Bone marrow aspirate smear · 250×250: 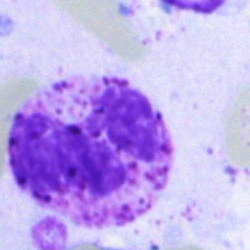
This is a basophilic granulocyte.